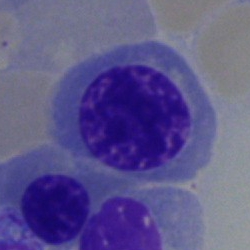Specimen: bone marrow smear.
Cell type: nucleated red cell.
Lineage: erythroid.